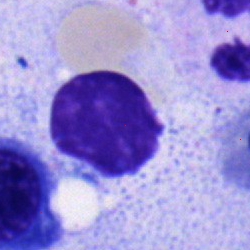
The cell is lymphocyte.